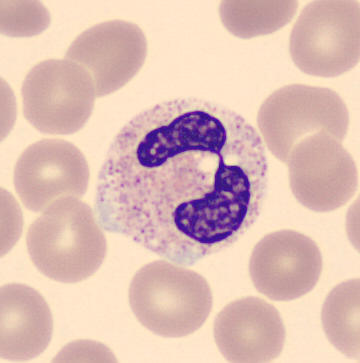

Acquisition: Peripheral blood film. Impression → segmented neutrophil.